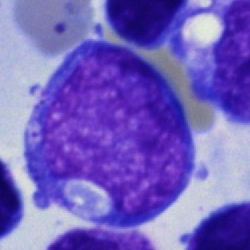Cell type = blast cell.